Bone marrow smear. 40× oil immersion.
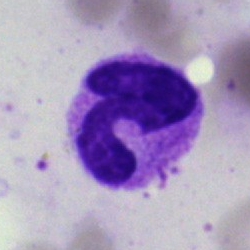

{"cell_type": "polymorphonuclear neutrophil", "lineage": "myeloid"}